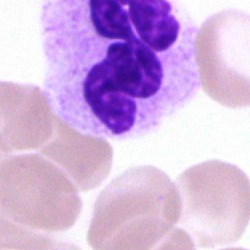A neutrophil (segmented) on a bone marrow smear.